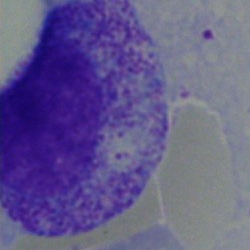

Specimen: bone marrow smear.
Classification: myelocyte.